Bone marrow smear — 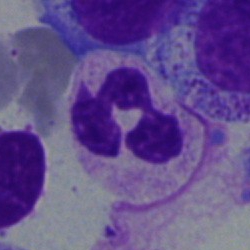 Q: What type of cell is this?
A: It is a segmented neutrophil.